Peripheral blood smear.
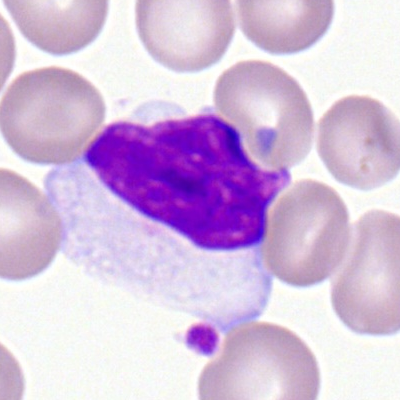 Classification = typical lymphocyte.